400×400 px; peripheral blood film: 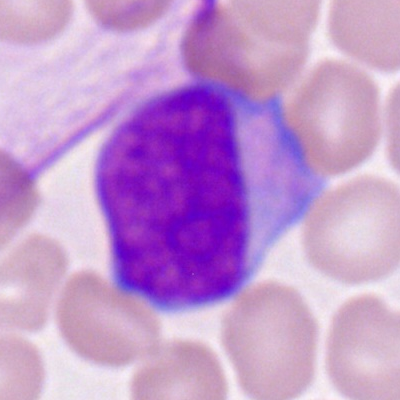
Q: What is shown here?
A: Myeloid blast.